Bone marrow aspirate smear; 250×250 — 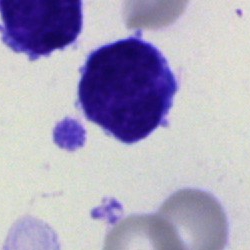 Specimen: bone marrow smear.
Morphological class: blast.